Bone marrow aspirate smear — 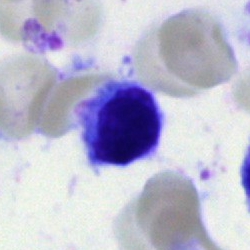 Q: Identify the cell.
A: This is a lymphocyte.